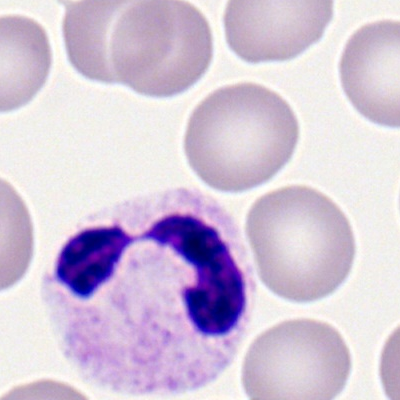 Polymorphonuclear neutrophil.